Peripheral blood film.
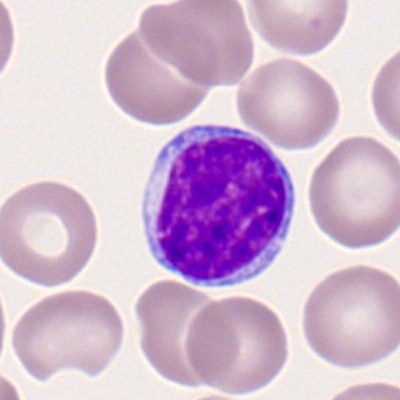
Classification: typical lymphocyte.